Bone marrow smear:
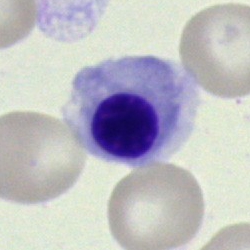

This is a nucleated red cell.